MGG-stained. Bone marrow aspirate smear — 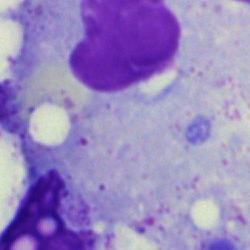
Specimen: bone marrow aspirate smear.
Cell type: artefact.